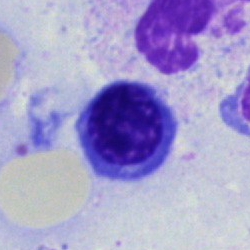Bone marrow aspirate smear, cell at the center — normoblast.